Bone marrow smear; field centered on one cell; 40× objective, oil immersion.
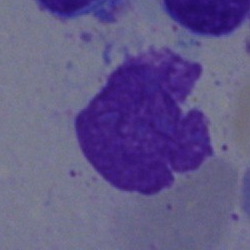
The cell shown is an artefact.